Bone marrow aspirate smear
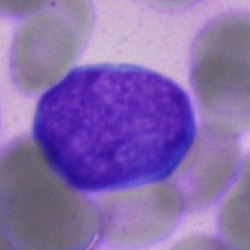Q: What is shown here?
A: This is a blast.